Bone marrow smear:
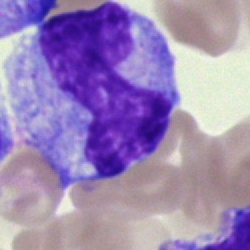Cell type = monocyte.